Image size 250×250. Bone marrow aspirate smear: 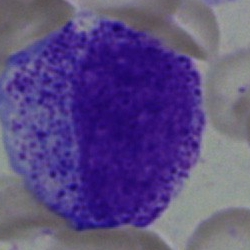A promyelocyte.